250×250. 40× objective, oil immersion. Bone marrow smear
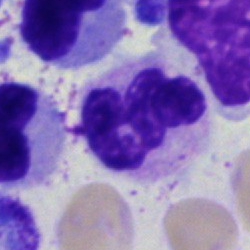
The cell shown is a segmented neutrophil.